Bone marrow smear:
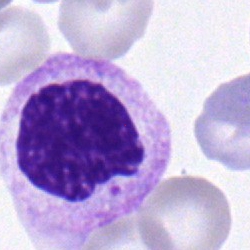 Classification — myelocyte.